May-Grünwald-Giemsa/Pappenheim stain. Bone marrow smear: 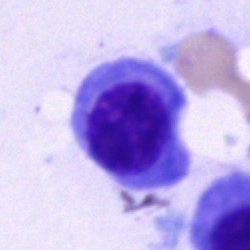Specimen: bone marrow aspirate smear.
Morphological class: nucleated red cell.
Lineage: erythroid.